Brightfield, 40× oil-immersion objective · bone marrow smear.
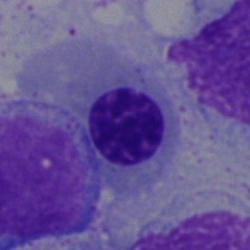

An erythroblast.